Bone marrow aspirate smear.
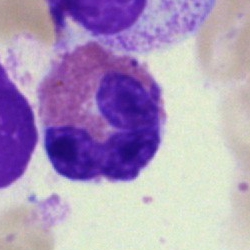
Q: Identify the cell.
A: Basophil.